Peripheral blood film
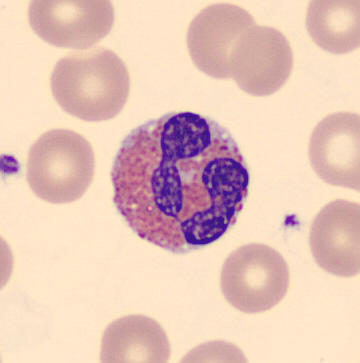 Impression — eosinophilic granulocyte.